Bone marrow aspirate smear — 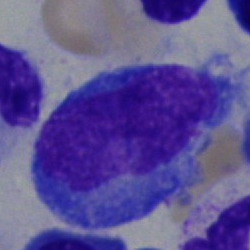
Cell — blast.